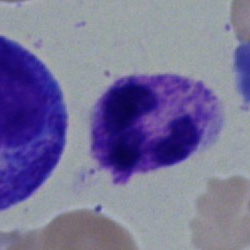
The cell shown is a neutrophil (segmented).